Bone marrow aspirate smear: 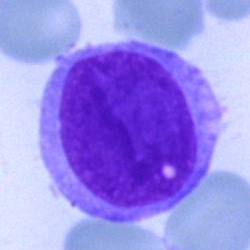Cell type: blast.